250×250 px · bone marrow smear · cell of interest centered in the field.
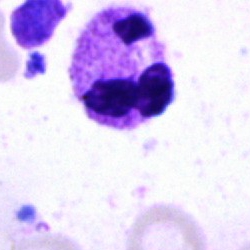

Morphological class — neutrophil (segmented).